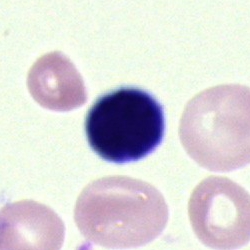
Morphological class — artefact.